Image size 250×250. Single-cell crop. Bone marrow aspirate smear
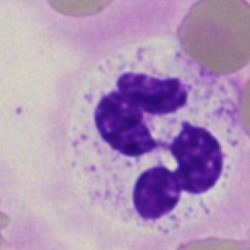Q: What cell is this?
A: This is a segmented neutrophil.